Bone marrow aspirate smear; MGG-stained; cell of interest centered in the field — 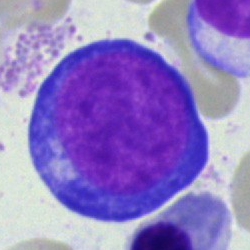

Q: What is shown here?
A: This is a pronormoblast.